Peripheral blood smear · image size 400×400: 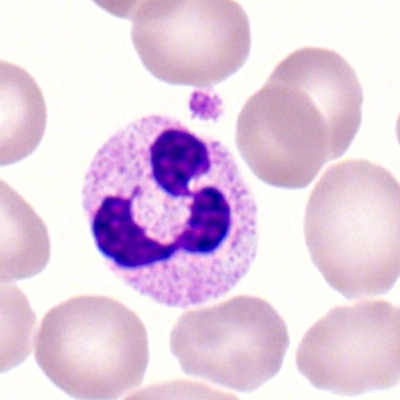Specimen: peripheral blood film.
Morphological class: neutrophil (segmented).
Lineage: myeloid.